Bone marrow aspirate smear
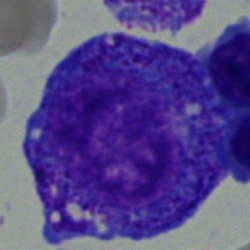Classification: progranulocyte.